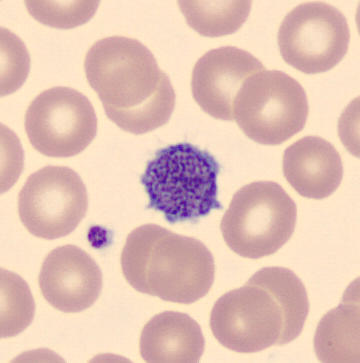Classification: platelet (thrombocyte).